Bone marrow smear · single-cell crop
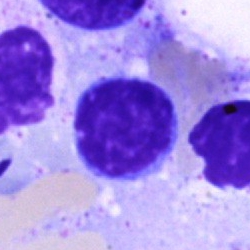
{"cell_type": "lymphocyte"}